Bone marrow aspirate smear
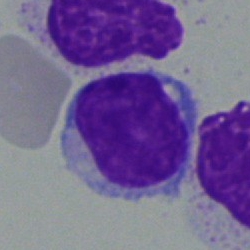 Impression — lymphocyte.